Bone marrow smear; 250×250; May-Grünwald-Giemsa/Pappenheim stain:
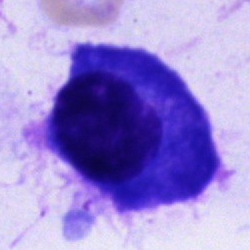 A plasma cell.